Romanowsky stain; peripheral blood film
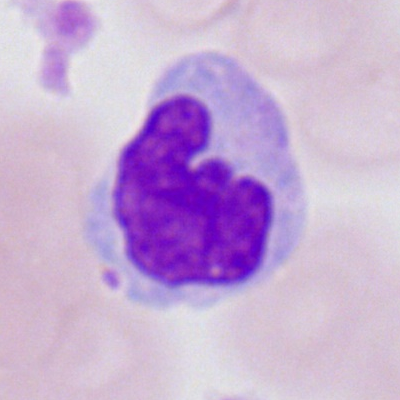 This is a monocyte.